Single-cell crop; 250×250; bone marrow smear — 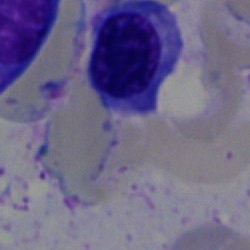Specimen: bone marrow aspirate smear.
Morphological class: normoblast.
Lineage: erythroid.